Peripheral blood film; 400×400 px; 100× oil immersion: 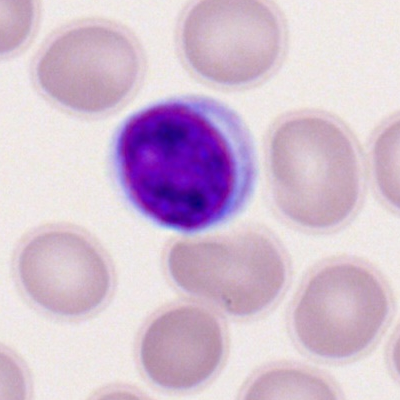Q: What type of cell is this?
A: It is a typical lymphocyte.